Bone marrow aspirate smear: 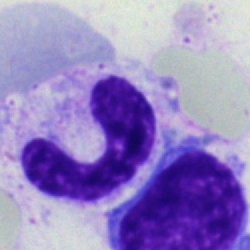
A band-form neutrophil.